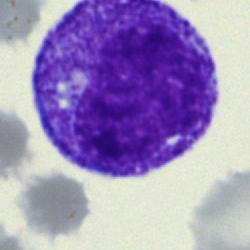Cell — myelocyte.